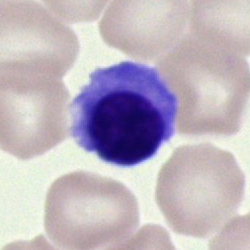
This is a nucleated red cell.